Bone marrow aspirate smear: 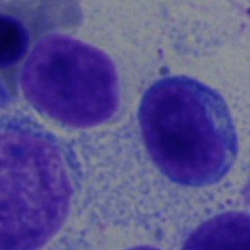Classification = lymphocyte.